Bone marrow smear: 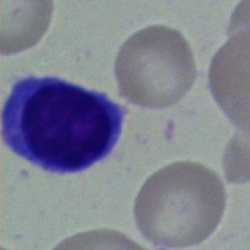

Cell = lymphocyte.